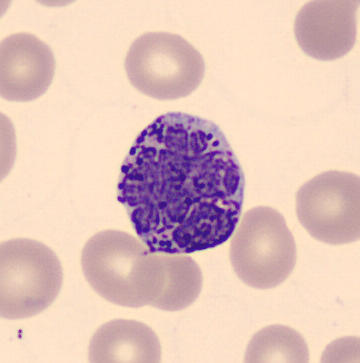
Classification = basophil.
Peripheral blood smear.